Bone marrow aspirate smear.
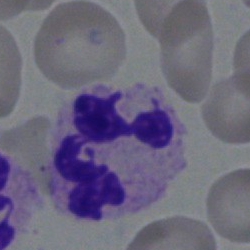

Q: What cell is this?
A: It is a segmented neutrophil.